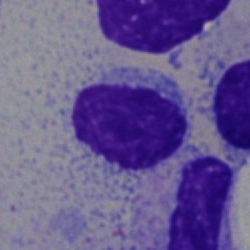Single-cell crop from a bone marrow smear: lymphocyte.